Bone marrow aspirate smear:
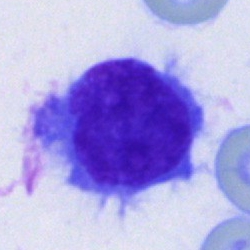
Classification = lymphocyte.